Brightfield microscopy, 40× oil immersion; bone marrow smear — 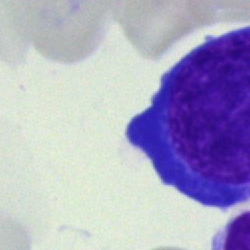

This is a pronormoblast.